Bone marrow smear.
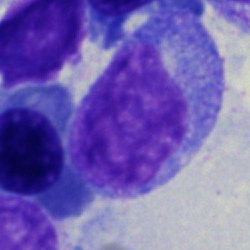 Specimen: bone marrow aspirate smear.
Classification: blast.